Peripheral blood smear: 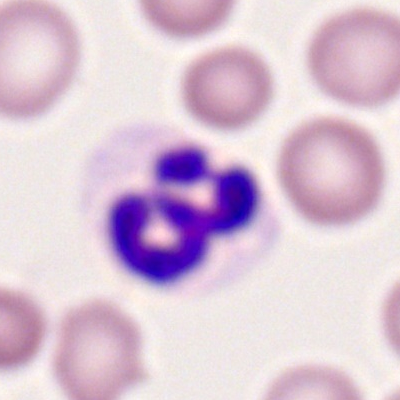

Morphology consistent with a neutrophil (segmented).